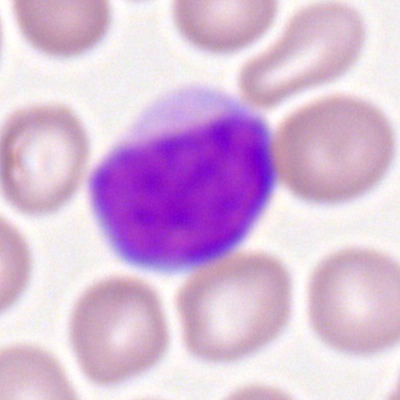Q: Identify the cell.
A: Myeloblast.